Bone marrow smear.
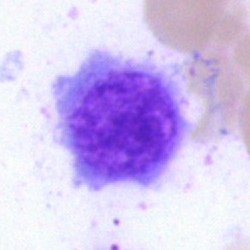 {"cell_type": "artifact"}